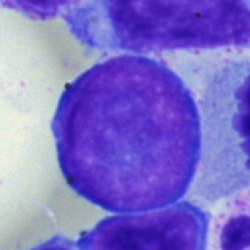Cell = blast cell.